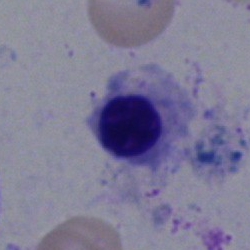
Specimen: bone marrow smear.
Cell type: erythroblast.